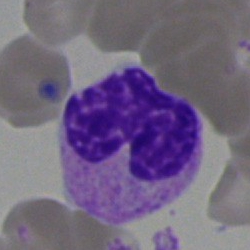Impression — band-form neutrophil.